Peripheral blood smear. 100× objective, oil immersion: 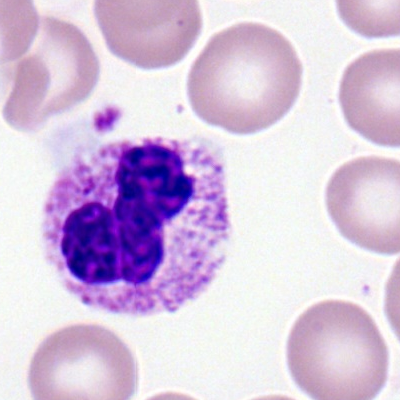 This is a neutrophil (segmented).